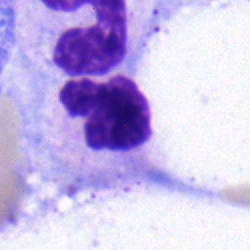Cell: segmented neutrophil.